Bone marrow aspirate smear
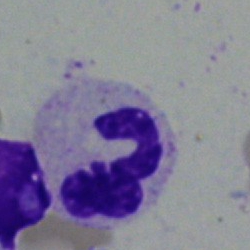Classification: neutrophil (segmented).